40× oil immersion; bone marrow aspirate smear; Pappenheim-stained — 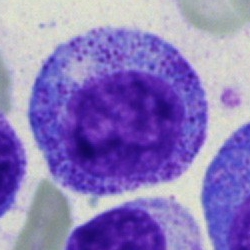 Morphological class = progranulocyte.